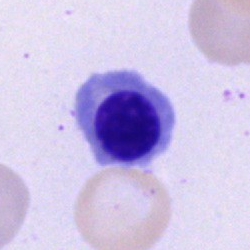

Cell type: normoblast.